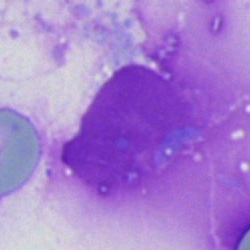 Classification — artifact.